Bone marrow smear; brightfield microscopy, 40× oil immersion; 250×250: 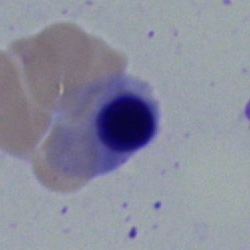
A normoblast.